100× oil immersion, 14.14 px/µm; peripheral blood film:
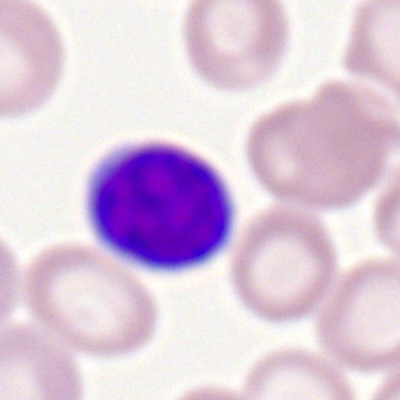 Cell = lymphocyte.